Bone marrow smear.
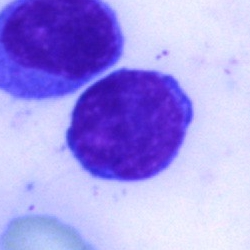
Impression → lymphocyte.